Bone marrow aspirate smear.
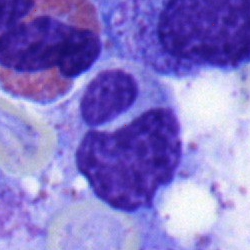Cell: polymorphonuclear neutrophil.